Bone marrow aspirate smear.
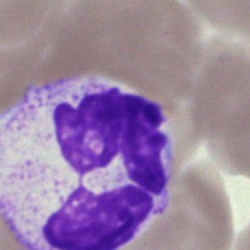

Cell at the center identified as a segmented neutrophil.